Image size 250×250. Bone marrow aspirate smear. May-Grünwald-Giemsa/Pappenheim stain.
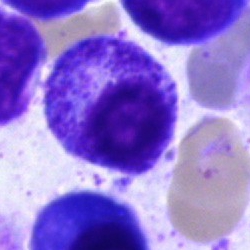

Showing a myelocyte.